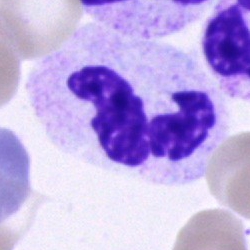
Morphological class: polymorphonuclear neutrophil.